Bone marrow aspirate smear
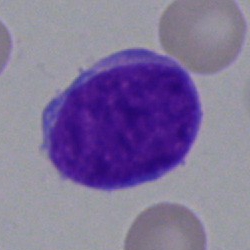Q: What is shown here?
A: A blast cell.